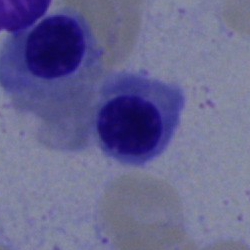
{"cell_type": "normoblast"}